Bone marrow aspirate smear; 40× objective, oil immersion — 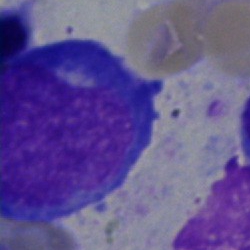 Cell at the center identified as a proerythroblast.